250×250 px; bone marrow aspirate smear.
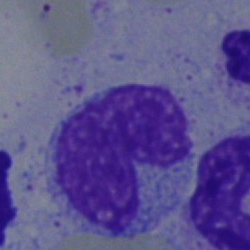

Morphology consistent with a neutrophil (band).